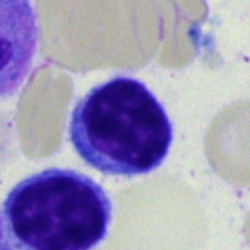 Impression — lymphocyte.